Bone marrow aspirate smear: 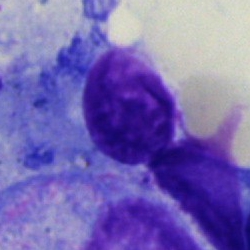Cell at the center identified as a plasmacyte.